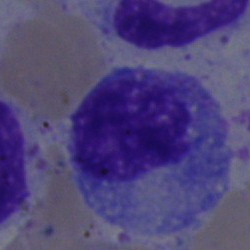 The cell shown is a progranulocyte.